Image size 250×250. Pappenheim-stained. Bone marrow aspirate smear: 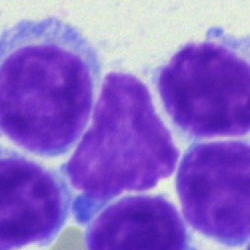

Cell type = lymphocyte.